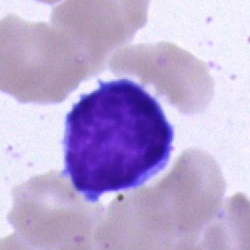
Cell type — lymphocyte.